Bone marrow aspirate smear · Pappenheim-stained · 40× objective, oil immersion
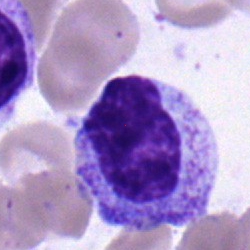

Q: What is the morphological classification of this cell?
A: This is a myelocyte.